Bone marrow aspirate smear · brightfield microscopy, 40× oil immersion — 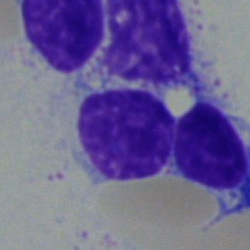 A lymphocyte.